Bone marrow aspirate smear; brightfield microscopy, 40× oil immersion: 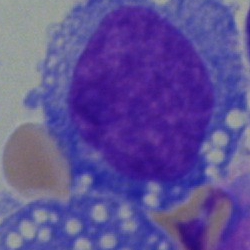

The cell is blast cell.